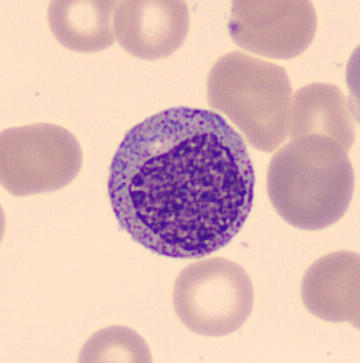
360 by 363 pixels. Cropped around one cell.

Specimen: peripheral blood smear.
Cell: myelocyte.
Lineage: myeloid.